Field centered on one cell; bone marrow aspirate smear.
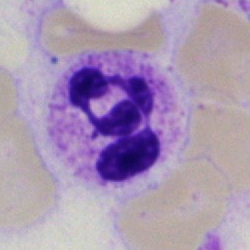 The cell shown is a segmented neutrophil.